250 by 250 pixels; brightfield, 40× oil-immersion objective; bone marrow smear: 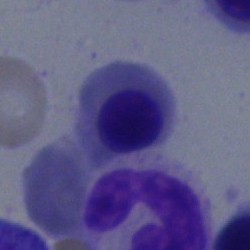
Q: What type of cell is this?
A: This is an erythroblast.